Bone marrow smear. Pappenheim-stained. 250×250 px.
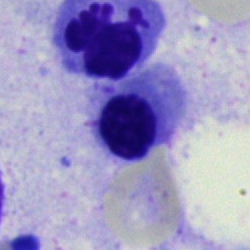Cell type = nucleated red cell.